Bone marrow aspirate smear. May-Grünwald-Giemsa stain:
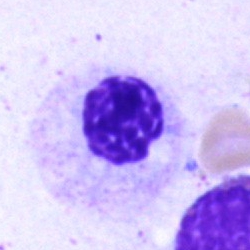 Cell — neutrophil (segmented).